Bone marrow smear — 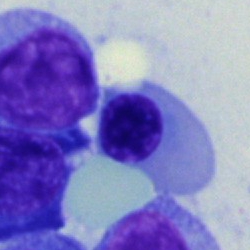

Showing an erythroblast.